Single-cell crop; bone marrow smear:
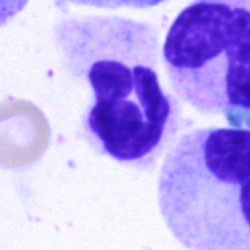

Showing a polymorphonuclear neutrophil.